Bone marrow aspirate smear.
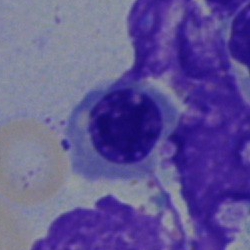
Showing a nucleated red cell.